MGG-stained. Bone marrow smear: 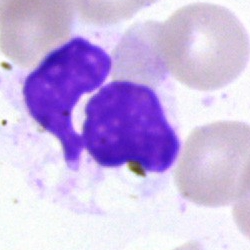 Impression → artefact.